May-Grünwald-Giemsa stain · field centered on one cell · bone marrow smear — 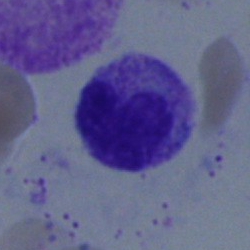
Morphology consistent with a metamyelocyte.